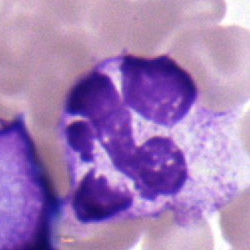Impression — segmented neutrophil.